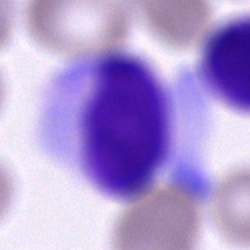
Impression — unidentifiable cell.